Bone marrow smear — 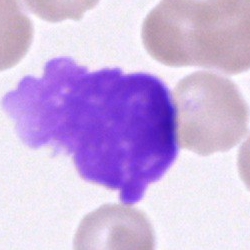Artifact.